Bone marrow aspirate smear: 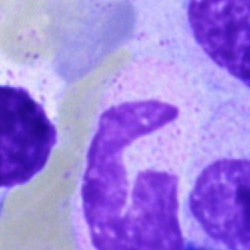
Cell at the center identified as an artefact.